Bone marrow smear · May-Grünwald-Giemsa/Pappenheim stain: 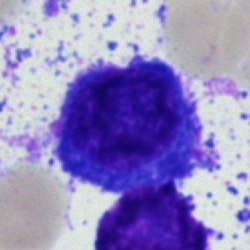Morphology consistent with a plasma cell.